Brightfield, 40× oil-immersion objective · Pappenheim-stained · bone marrow aspirate smear:
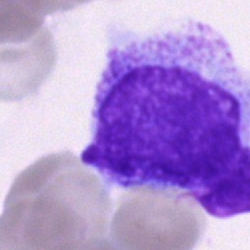Morphology consistent with an unidentifiable cell.